Peripheral blood film: 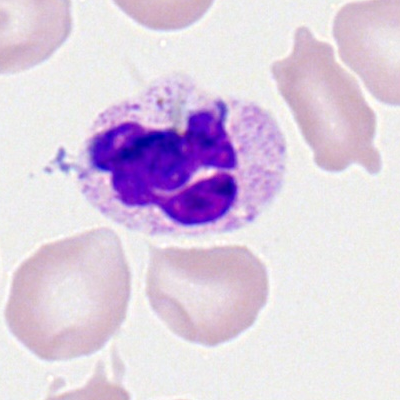Impression — neutrophil (segmented).